Bone marrow aspirate smear. 250×250. MGG-stained — 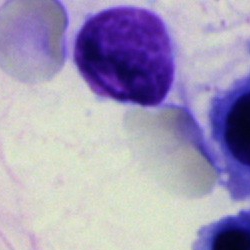Morphology consistent with an artifact.